Pappenheim-stained; bone marrow smear:
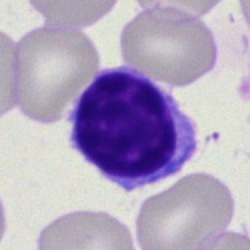

Q: What type of cell is this?
A: This is a lymphocyte.